May-Grünwald-Giemsa stain · bone marrow smear: 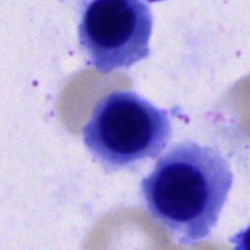 The cell is erythroblast.